Bone marrow smear.
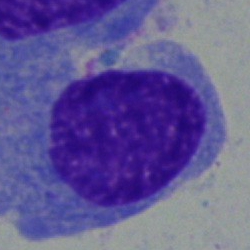
Q: What is the morphological classification of this cell?
A: Plasmacyte.